Brightfield, 40× oil-immersion objective · bone marrow aspirate smear · 250 by 250 pixels
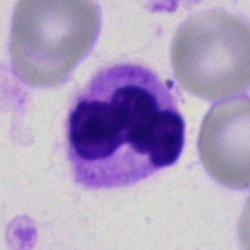
Showing a neutrophil (segmented).